Field centered on one cell. Bone marrow smear — 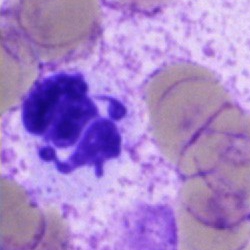Impression → polymorphonuclear neutrophil.